Bone marrow aspirate smear.
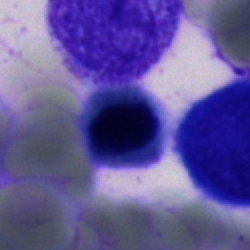

Q: What type of cell is this?
A: Normoblast.